Bone marrow smear:
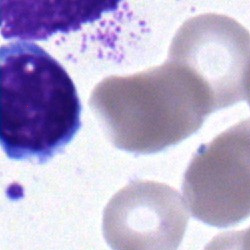A lymphocyte.